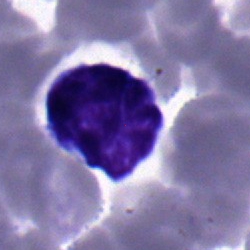

Morphology consistent with a lymphocyte.